Bone marrow smear:
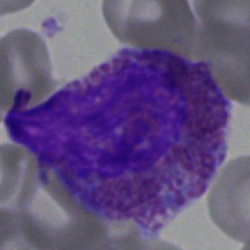

Impression — eosinophilic granulocyte.